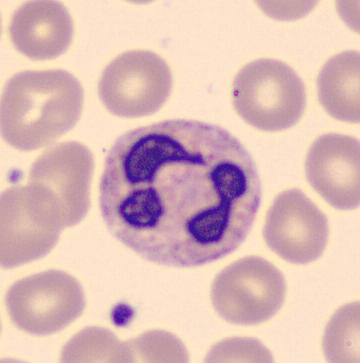 {"cell_type": "segmented neutrophil", "lineage": "myeloid"} Peripheral blood smear.